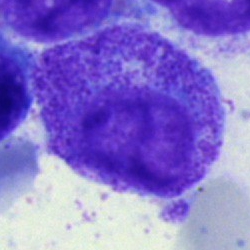Specimen: bone marrow smear.
Classification: progranulocyte.